Bone marrow aspirate smear: 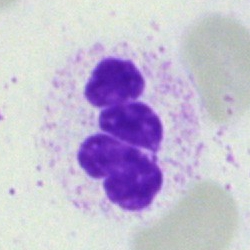
Specimen: bone marrow aspirate smear.
Cell type: segmented neutrophil.
Lineage: myeloid.